Peripheral blood smear:
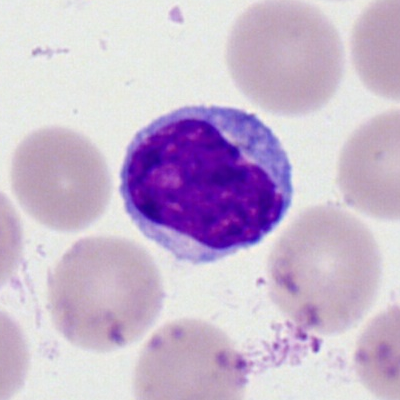

This is a typical lymphocyte.